Bone marrow smear.
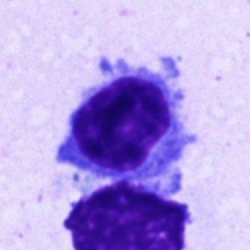Q: What is shown here?
A: A lymphocyte.